Bone marrow smear:
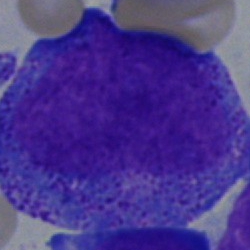
Classification — promyelocyte.